Bone marrow smear; cell of interest centered in the field; brightfield microscopy, 40× oil immersion — 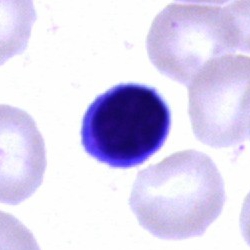Morphological class: lymphocyte.